Bone marrow aspirate smear; brightfield, 40× oil-immersion objective
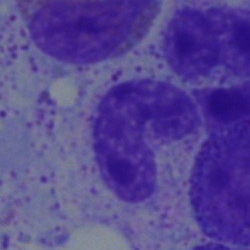Classification — stab cell.